Bone marrow aspirate smear. Brightfield, 40× oil-immersion objective: 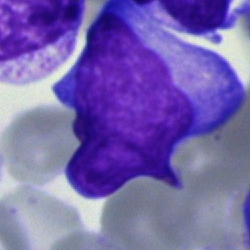Specimen: bone marrow aspirate smear.
Morphological class: blast.